Cropped around one cell; peripheral blood film
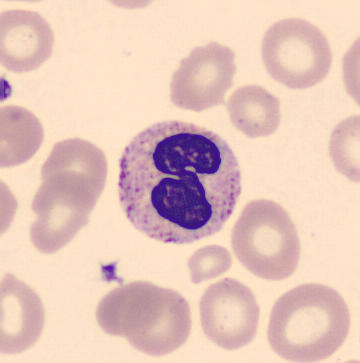

The classification is segmented neutrophil.